Bone marrow aspirate smear. 250×250 px.
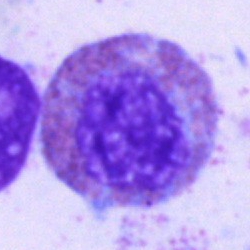 Q: What cell is this?
A: It is an eosinophilic granulocyte.